Bone marrow aspirate smear — 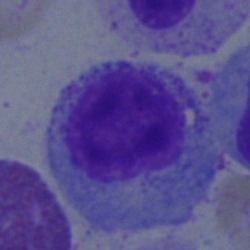

Morphology → myelocyte.